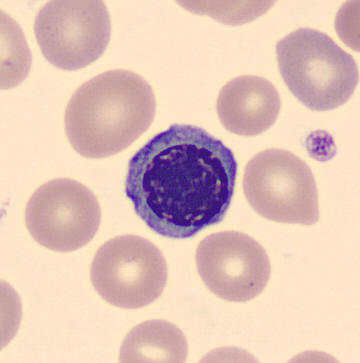Morphology → normoblast.
Peripheral blood film.